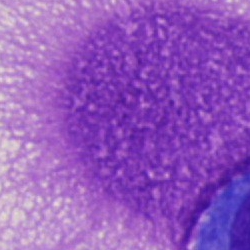 Bone marrow smear showing an artefact.